Bone marrow smear; May-Grünwald-Giemsa stain; cell of interest centered in the field: 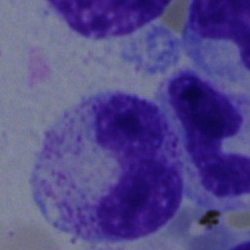{"cell_type": "neutrophil (band)"}